Bone marrow aspirate smear:
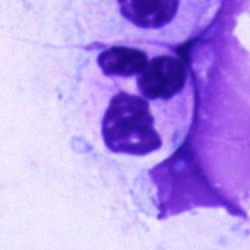

Q: What type of cell is this?
A: A polymorphonuclear neutrophil.